Bone marrow smear.
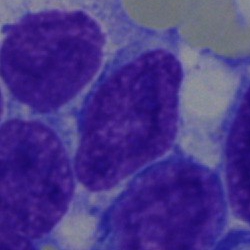The cell type is blast.